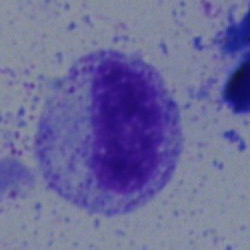 Single-cell crop from a bone marrow smear: myelocyte.